Bone marrow smear · 250×250 px: 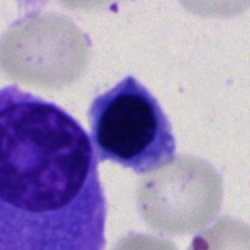Q: Identify the cell.
A: It is a nucleated red cell.